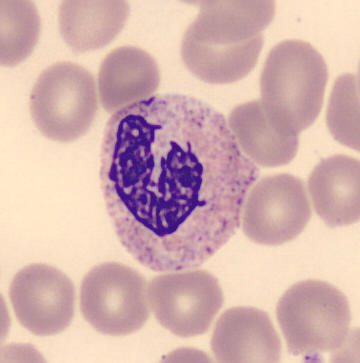 Acquisition: Cell of interest centered in the field; MGG-stained.
Specimen: peripheral blood smear.
Morphological class: polymorphonuclear neutrophil.
Lineage: myeloid.